Bone marrow smear · 250 by 250 pixels.
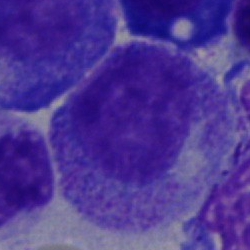
The cell type is myelocyte.